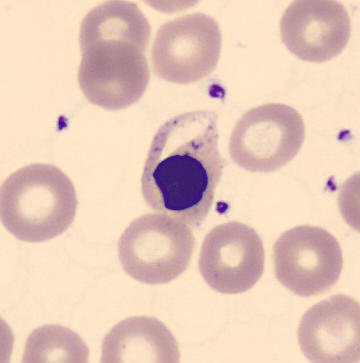Specimen: peripheral blood film.
Cell: erythroblast.
Lineage: erythroid.